Bone marrow smear · image size 250×250 — 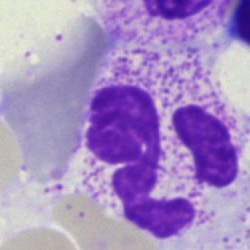 Morphological class — segmented neutrophil.